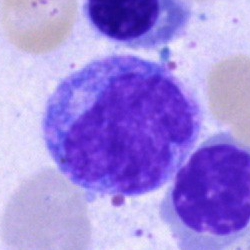Q: Which cell type is shown here?
A: This is a monocyte.